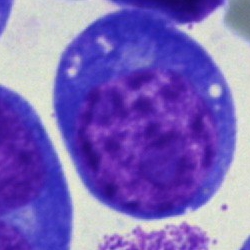
A blast on a bone marrow smear.